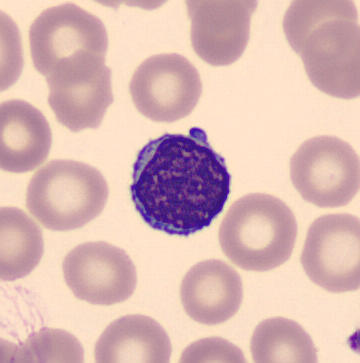 Preparation: MGG-stained · 360×363 px · peripheral blood film.

The morphological class is lymphocyte.